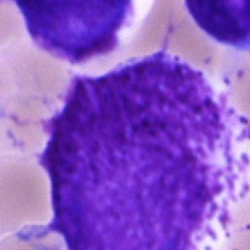
An artifact on a bone marrow smear.